Bone marrow smear
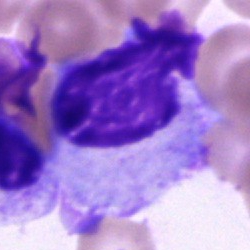
This is an unidentifiable cell.